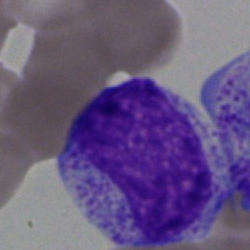 Morphology → myelocyte.